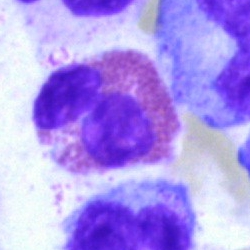 Q: What is shown here?
A: It is an eosinophilic granulocyte.